Peripheral blood film: 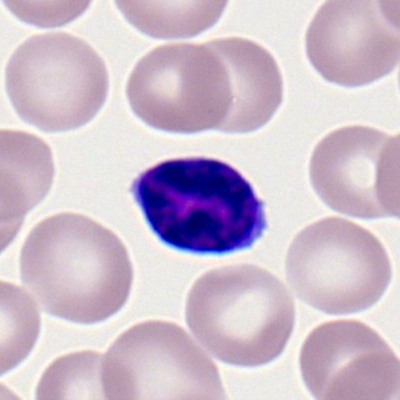
The morphological class is lymphocyte.